Bone marrow aspirate smear: 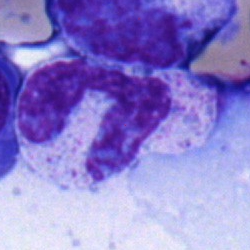A neutrophil (band).